250×250 · bone marrow smear
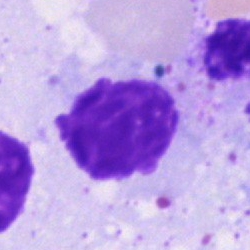Morphology — artefact.